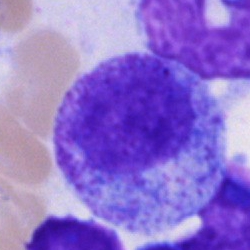

{"cell_type": "promyelocyte"}